May-Grünwald-Giemsa/Pappenheim stain · bone marrow smear — 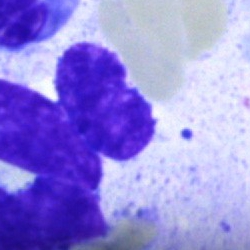
Morphology consistent with an artifact.